Bone marrow smear
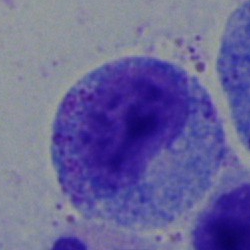Specimen: bone marrow aspirate smear.
Cell: myelocyte.